Bone marrow smear.
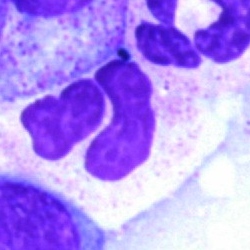

Showing a neutrophil (segmented).